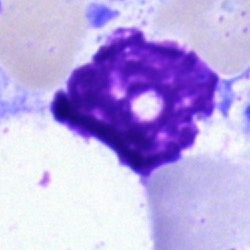
The cell shown is an artefact.